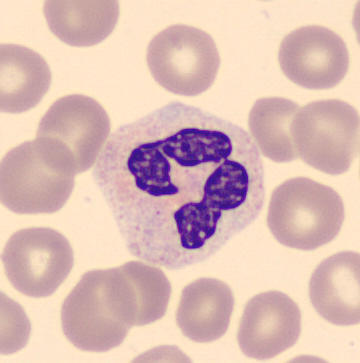
Morphology → neutrophil (segmented).